Bone marrow smear · brightfield, 40× oil-immersion objective.
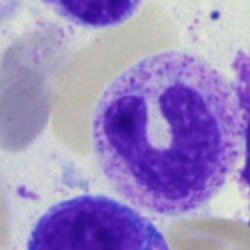
Showing a band-form neutrophil.